40× objective, oil immersion. Bone marrow smear:
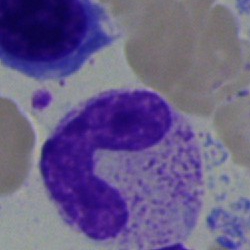 Impression — band neutrophil.